Peripheral blood smear
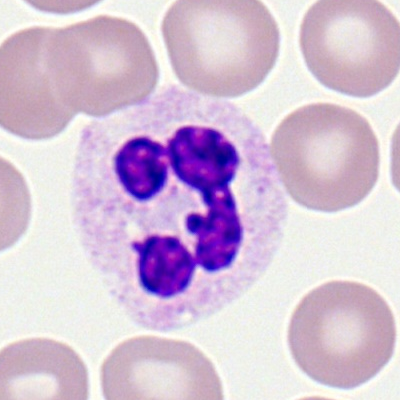Impression → neutrophil (segmented).